Image size 250×250; field centered on one cell; bone marrow aspirate smear
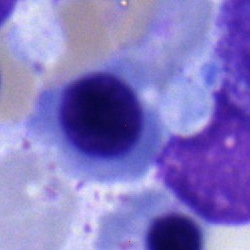
Morphology → nucleated red blood cell.